Image size 250×250; bone marrow smear: 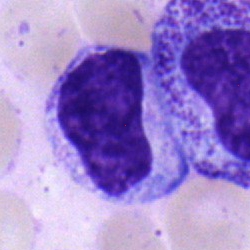 A monocyte.